May-Grünwald-Giemsa stain. Bone marrow aspirate smear.
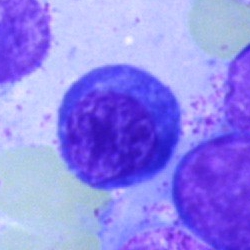
A nucleated red cell.